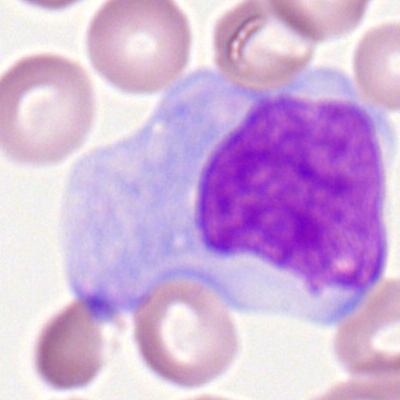
Morphological class — monocyte.